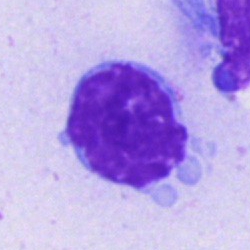

The cell is unidentifiable cell.